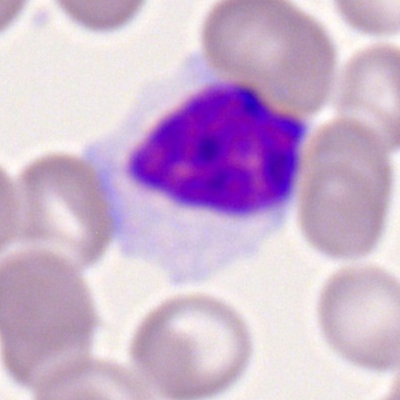

{"cell_type": "typical lymphocyte", "lineage": "lymphoid"}